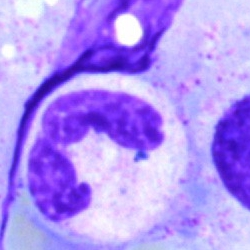 Specimen: bone marrow aspirate smear.
Cell: neutrophil (segmented).
Lineage: myeloid.